Bone marrow smear. 40× oil immersion
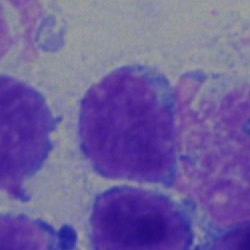

Q: What type of cell is this?
A: It is a lymphocyte.